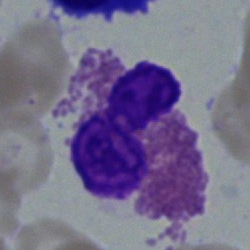 Q: Which cell type is shown here?
A: It is an immature lymphocyte.